Bone marrow smear:
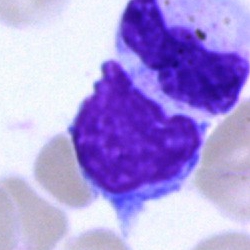

Morphology consistent with an artifact.